MGG-stained. 40× objective, oil immersion. Bone marrow aspirate smear: 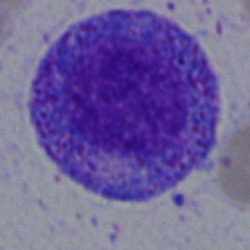
The cell is progranulocyte.